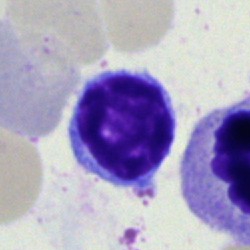
The classification is lymphocyte.